Peripheral blood film: 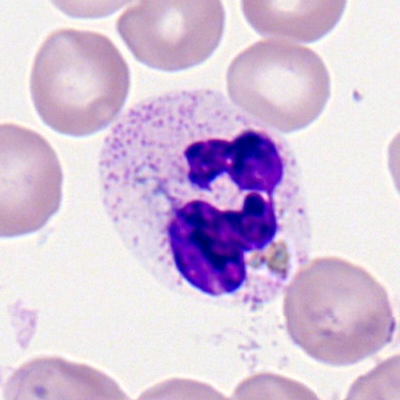
Impression — segmented neutrophil.